Bone marrow smear; cropped around one cell; May-Grünwald-Giemsa/Pappenheim stain.
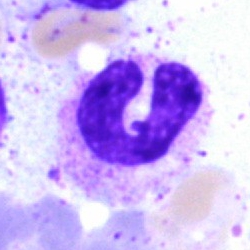
Q: What is shown here?
A: This is a polymorphonuclear neutrophil.